May-Grünwald-Giemsa/Pappenheim stain. Bone marrow smear — 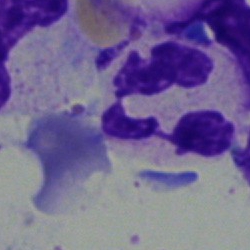Morphological class = segmented neutrophil.